Peripheral blood film:
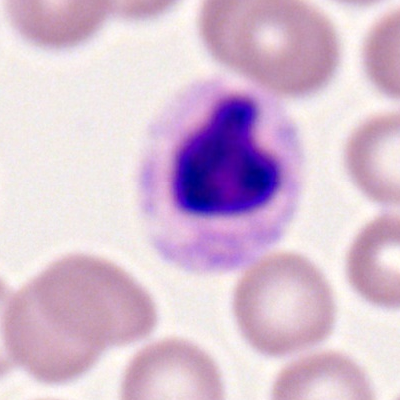

The classification is neutrophil (segmented).